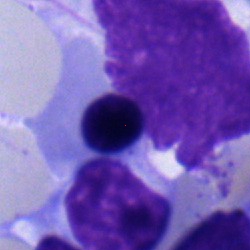A normoblast on a bone marrow smear.